Bone marrow smear; 250×250; 40× objective, oil immersion: 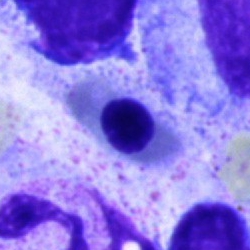

Q: Identify the cell.
A: This is a nucleated red blood cell.